Bone marrow aspirate smear.
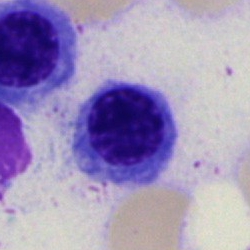 Cell type = normoblast.